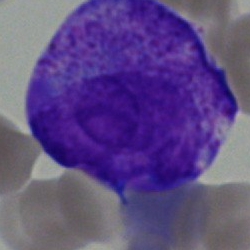The cell is blast.